Cropped around one cell. Brightfield microscopy, 40× oil immersion. Bone marrow smear — 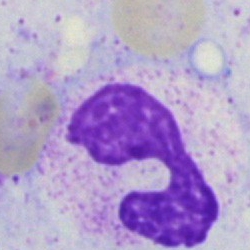

Classification: band-form neutrophil.